250×250 px · bone marrow smear — 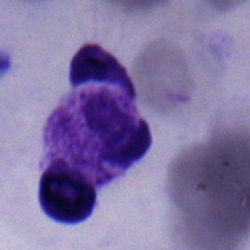 Morphological class: metamyelocyte.